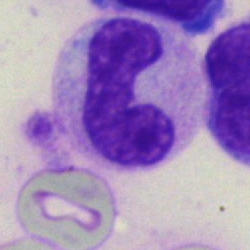

Classification = band neutrophil.